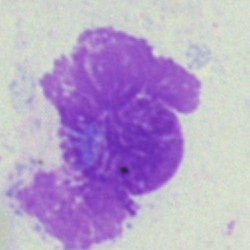

Q: What is shown here?
A: It is an artefact.